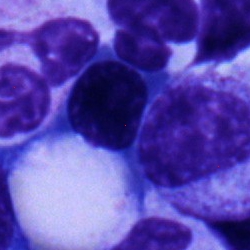
Q: What type of cell is this?
A: This is an erythroblast.